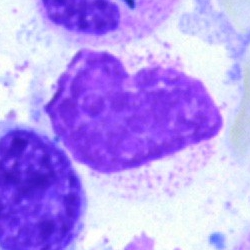

Classification — artefact.